Bone marrow smear — 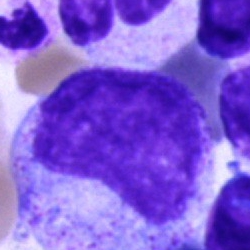
Showing a promyelocyte.